250 by 250 pixels. Bone marrow smear — 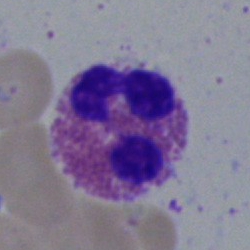

Eosinophilic granulocyte.